Image size 250×250 · bone marrow aspirate smear: 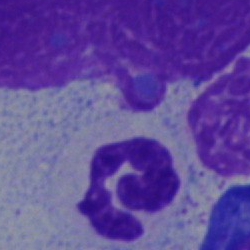

Q: What type of cell is this?
A: This is a neutrophil (segmented).